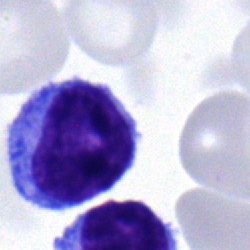Q: What type of cell is this?
A: This is a lymphocyte.